Bone marrow aspirate smear; field centered on one cell
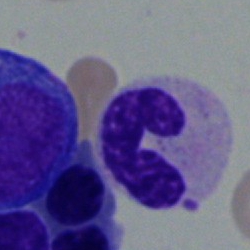

Morphology — band neutrophil.